Single-cell crop; Romanowsky-stained; peripheral blood smear.
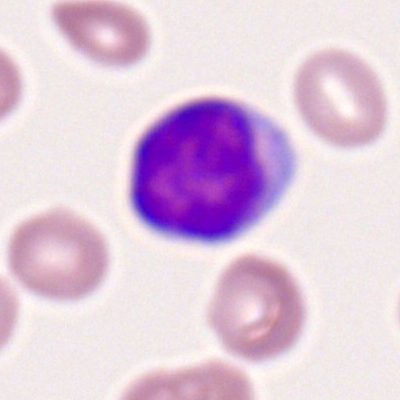
Cell at the center identified as a typical lymphocyte.